Bone marrow smear; MGG-stained.
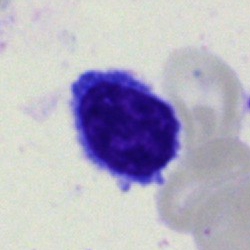
Q: Identify the cell.
A: It is a lymphocyte.